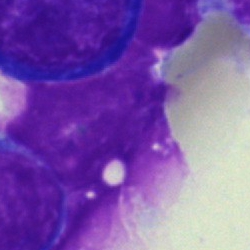

Classification = artefact.